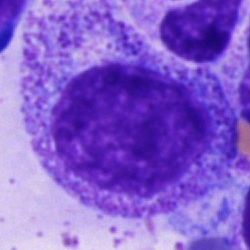The cell type is progranulocyte.